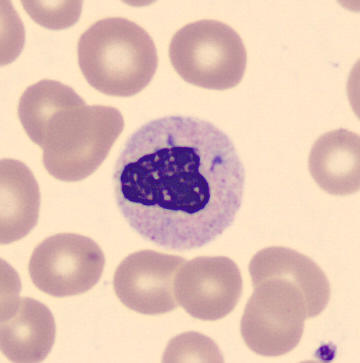

Impression — stab cell. Preparation: Imaged on a CellaVision DM96 analyser. Peripheral blood smear.